Bone marrow smear · single-cell crop:
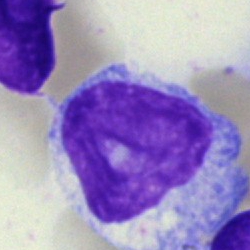 {"cell_type": "monocyte", "lineage": "myeloid"}